Bone marrow aspirate smear
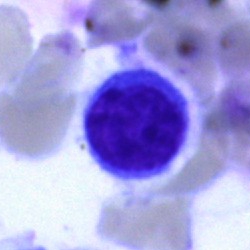
Impression — lymphocyte.